Bone marrow smear; brightfield microscopy, 40× oil immersion; cropped around one cell.
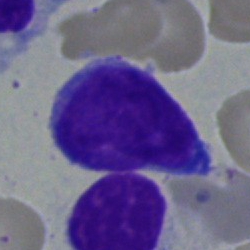
The cell type is blast.